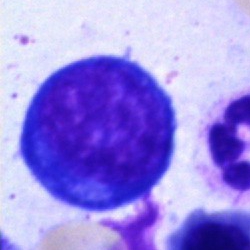 Q: What is the morphological classification of this cell?
A: Proerythroblast.